Pappenheim-stained · bone marrow smear
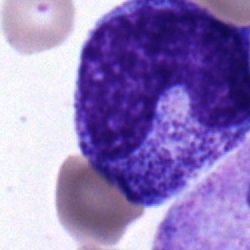
Classification — metamyelocyte.